Brightfield, 40× oil-immersion objective; single-cell crop; bone marrow aspirate smear — 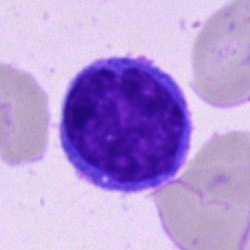 Showing a lymphocyte.